Image size 250×250; May-Grünwald-Giemsa stain; bone marrow aspirate smear — 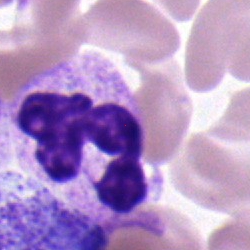
Classification — neutrophil (segmented).